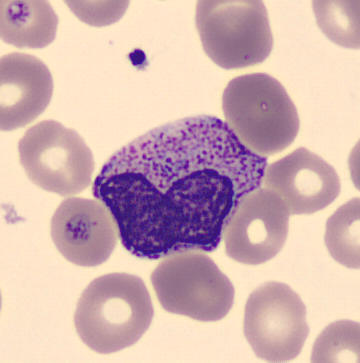 Q: Identify the cell.
A: A metamyelocyte.